Bone marrow smear:
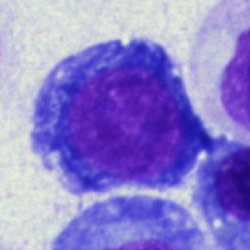 Classification: nucleated red blood cell.